Bone marrow smear: 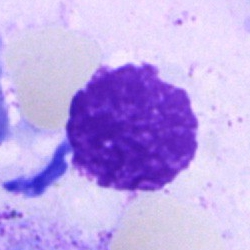

The morphological class is artefact.